Peripheral blood film — 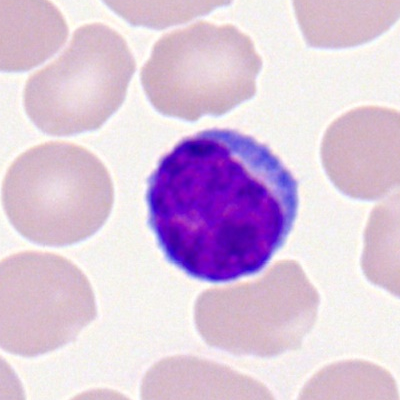

Cell at the center identified as a lymphocyte.